Bone marrow smear; 40× objective, oil immersion.
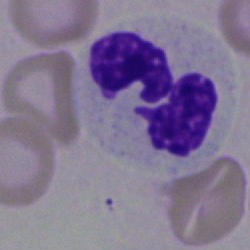A segmented neutrophil.